Brightfield microscopy, 40× oil immersion; bone marrow smear; image size 250×250 — 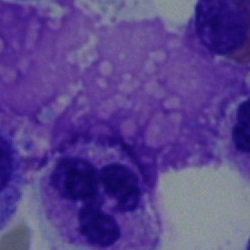The cell type is segmented neutrophil.